Bone marrow aspirate smear · 250×250 px:
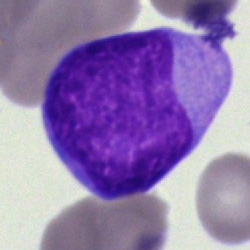 Morphology consistent with a blast.